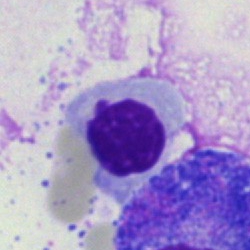
This is an erythroblast.